Brightfield, 40× oil-immersion objective; bone marrow aspirate smear; field centered on one cell: 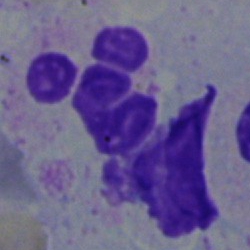
Neutrophil (segmented).